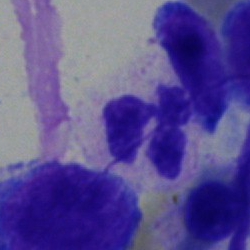

Cell: segmented neutrophil.